Bone marrow smear.
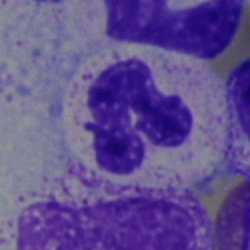 Classification = segmented neutrophil.